Bone marrow smear — 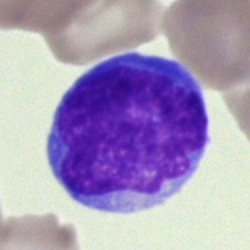
Morphology — lymphocyte.